Brightfield, 40× oil-immersion objective · single-cell crop · bone marrow smear
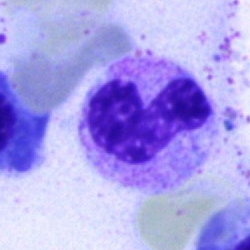
Specimen: bone marrow smear.
Classification: neutrophil (band).
Lineage: myeloid.